250×250 px; brightfield microscopy, 40× oil immersion; bone marrow smear.
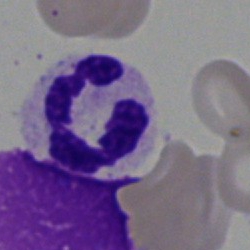

{"cell_type": "neutrophil (segmented)"}